Peripheral blood film — 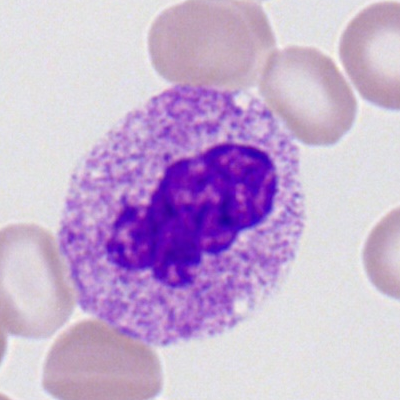

A neutrophil (segmented).